Bone marrow aspirate smear:
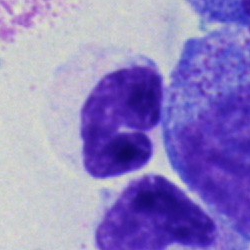 Q: What is the morphological classification of this cell?
A: It is a band neutrophil.